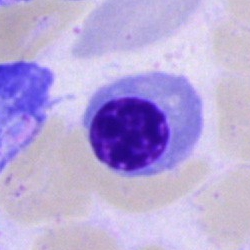
{"cell_type": "nucleated red blood cell"}